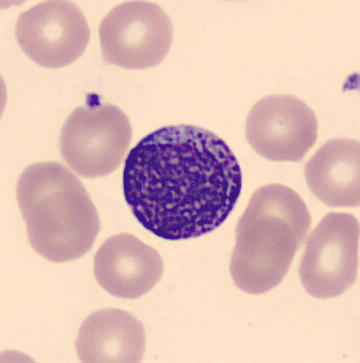
Preparation: Peripheral blood smear · CellaVision DM96 digital cell image.
This is a myelocyte.